Bone marrow aspirate smear.
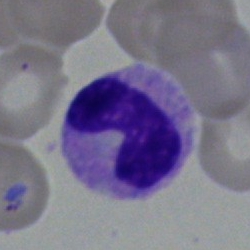

Cell = neutrophil (band).